Bone marrow smear; 250×250 px:
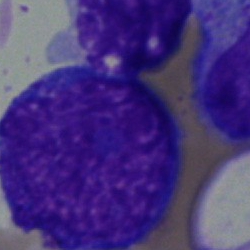Q: What is the morphological classification of this cell?
A: Blast.